Cropped around one cell · bone marrow smear: 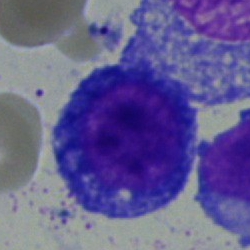
Specimen: bone marrow aspirate smear.
Morphological class: pronormoblast.
Lineage: erythroid.